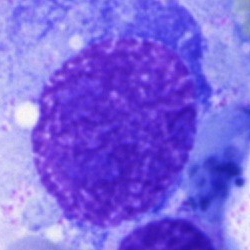An artifact.